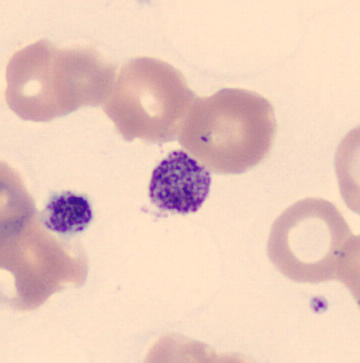 Q: What is this?
A: It is a platelet.

Acquisition: Peripheral blood film.